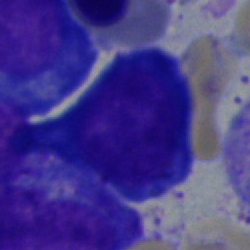 Q: Which cell type is shown here?
A: An erythroblast.